Imaged on a CellaVision DM96 analyser. Peripheral blood film — 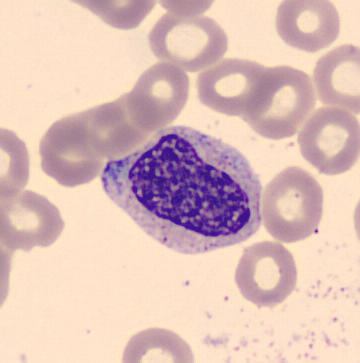Showing a metamyelocyte.